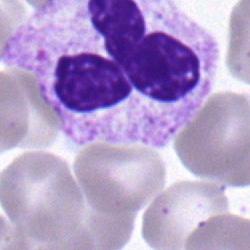Single-cell crop from a bone marrow smear: polymorphonuclear neutrophil.